Bone marrow aspirate smear.
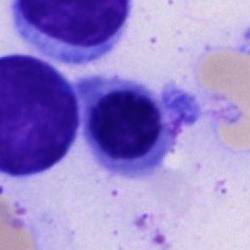
A nucleated red cell.